40× objective, oil immersion. Bone marrow aspirate smear: 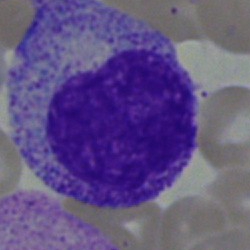

Classification — myelocyte.